Bone marrow aspirate smear:
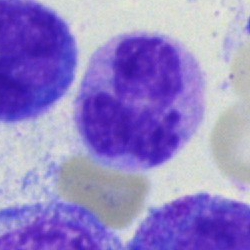Showing a monocyte.